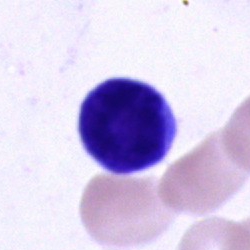

A lymphocyte on a bone marrow smear.